Pappenheim-stained · bone marrow aspirate smear · 40× objective, oil immersion:
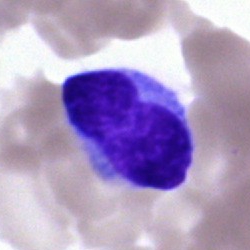

Cell type = lymphocyte.